Bone marrow smear: 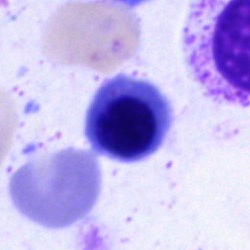

Nucleated red blood cell.